Bone marrow aspirate smear.
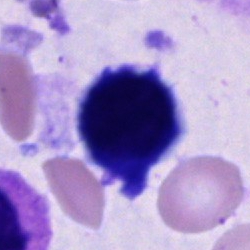 Q: What is the morphological classification of this cell?
A: This is an unidentifiable cell.